40× oil immersion · bone marrow aspirate smear
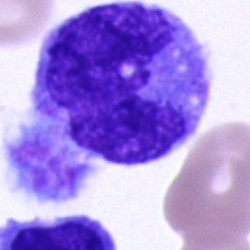
Classification = monocyte.